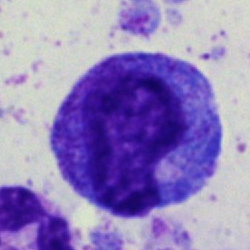 Specimen: bone marrow smear.
Cell: progranulocyte.
Lineage: myeloid.